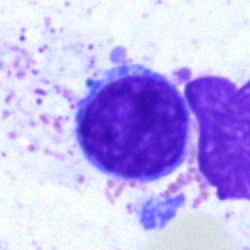A lymphocyte on a bone marrow smear.